Peripheral blood smear: 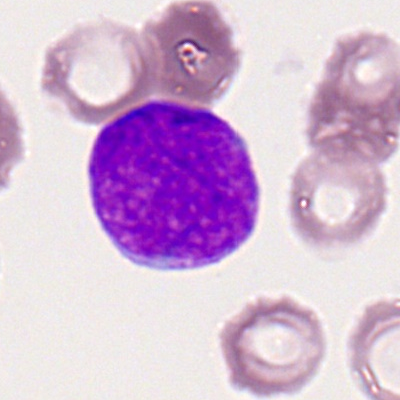
Morphological class — myeloid blast.